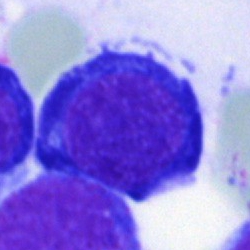
Cell type = nucleated red blood cell.